Bone marrow smear:
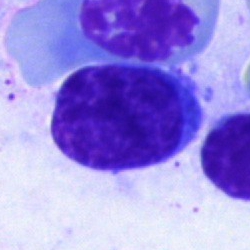Blast cell.